Bone marrow smear
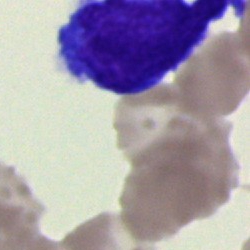

Morphology consistent with a blast cell.